May-Grünwald-Giemsa/Pappenheim stain; 40× oil immersion; bone marrow smear:
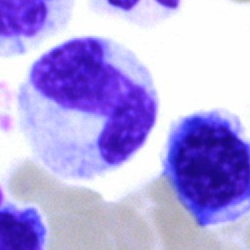Morphology consistent with a neutrophil (band).